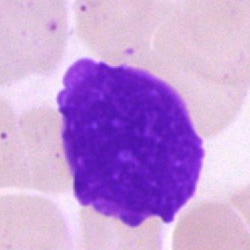

This is an artifact.